Bone marrow aspirate smear — 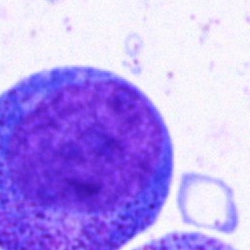Cell at the center identified as a promyelocyte.